Bone marrow smear · brightfield, 40× oil-immersion objective: 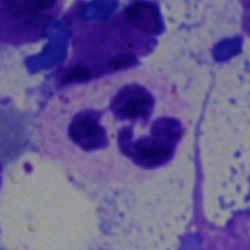Showing a polymorphonuclear neutrophil.